Bone marrow aspirate smear; 250×250 px
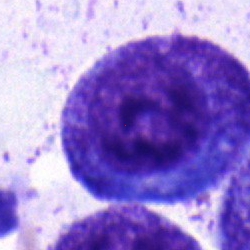

Progranulocyte.